Bone marrow smear: 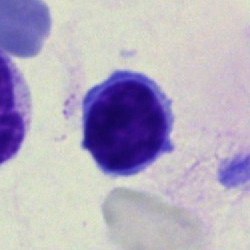The cell type is lymphocyte.